Bone marrow aspirate smear · May-Grünwald-Giemsa stain.
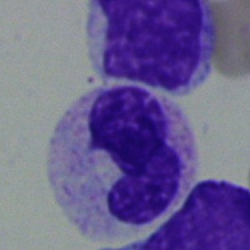Cell type: neutrophil (band).